Bone marrow aspirate smear.
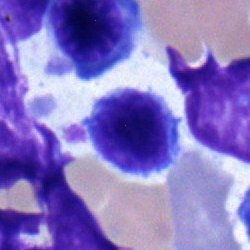
Morphological class = lymphocyte.